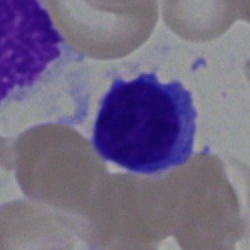Cell at the center identified as a plasmacyte.